Bone marrow smear: 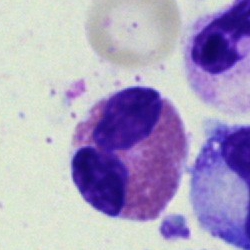

Showing an eosinophil.